Brightfield microscopy, 40× oil immersion · bone marrow aspirate smear · cropped around one cell — 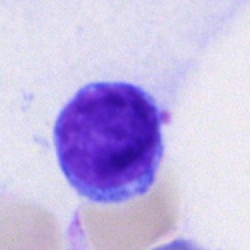Cell type = lymphocyte.